250×250 px · bone marrow smear
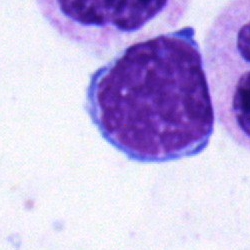

Morphology consistent with a lymphocyte.